Bone marrow aspirate smear: 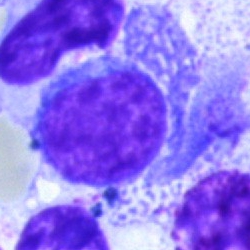Morphological class: blast cell.